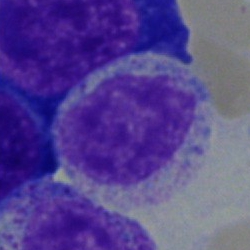The morphological class is monocyte.